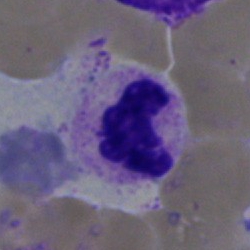 The morphological class is polymorphonuclear neutrophil.